Bone marrow aspirate smear.
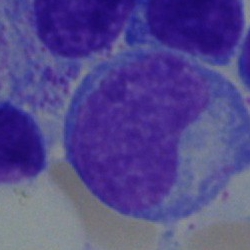
Showing a blast.